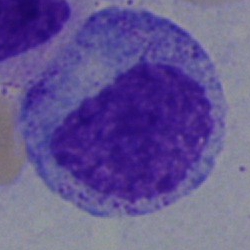Showing a promyelocyte.